Peripheral blood film.
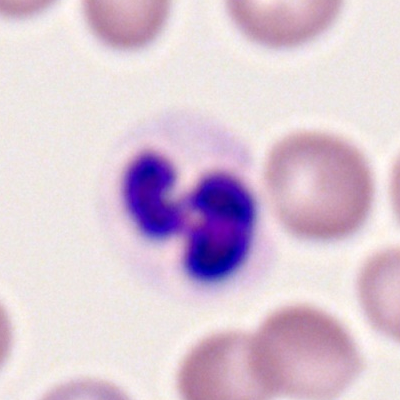Q: What is the morphological classification of this cell?
A: This is a segmented neutrophil.